Bone marrow aspirate smear
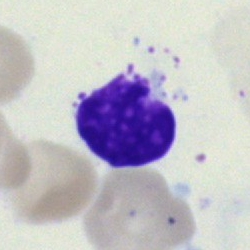 Morphological class — lymphocyte.